MGG-stained; bone marrow aspirate smear — 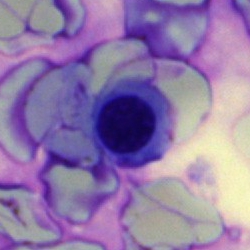 The cell is erythroblast.